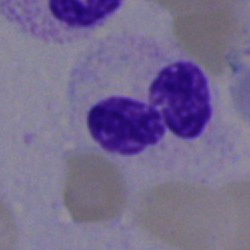

Morphological class — segmented neutrophil.